Bone marrow aspirate smear
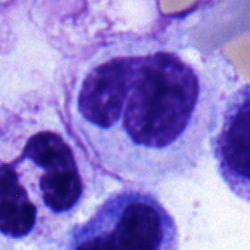A stab cell.